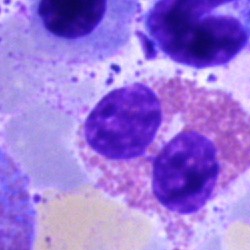
Cell at the center identified as an eosinophil.